Bone marrow smear
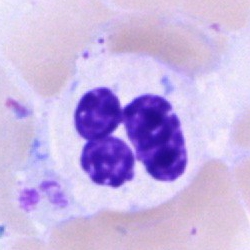 Morphology — neutrophil (segmented).